Bone marrow aspirate smear: 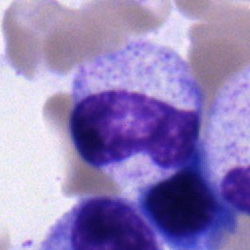
Morphology consistent with a neutrophil (band).